Bone marrow smear.
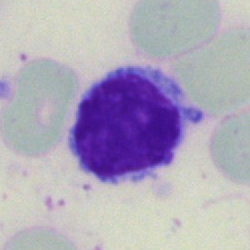
Q: Identify the cell.
A: Lymphocyte.